Bone marrow smear:
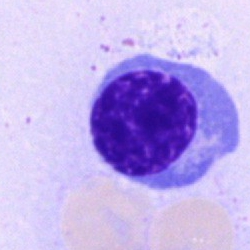 Classification — nucleated red cell.